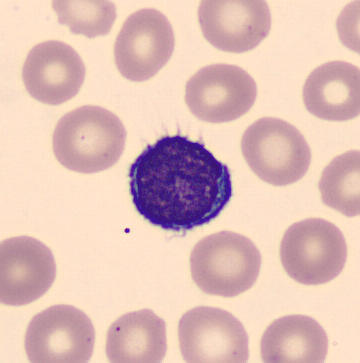Cell — lymphocyte.